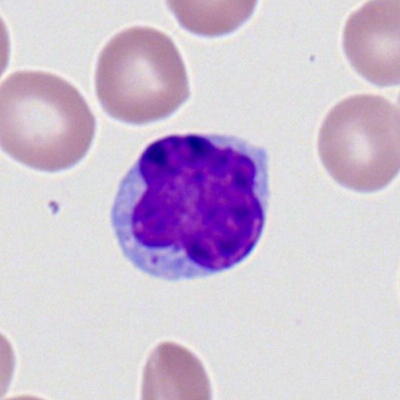 Cell = lymphocyte.